May-Grünwald-Giemsa/Pappenheim stain; 250 by 250 pixels; bone marrow aspirate smear — 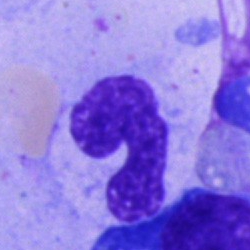 A band neutrophil.